250×250 px; bone marrow smear; 40× oil immersion
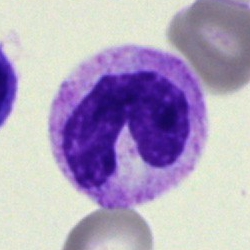 Cell at the center identified as a band-form neutrophil.